Bone marrow smear — 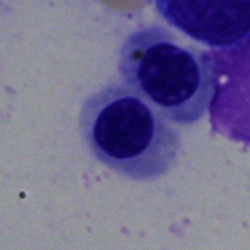 Q: What is the morphological classification of this cell?
A: A nucleated red blood cell.